Bone marrow aspirate smear.
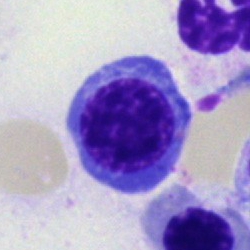 Specimen: bone marrow aspirate smear.
Cell type: nucleated red cell.
Lineage: erythroid.